Bone marrow smear · May-Grünwald-Giemsa/Pappenheim stain
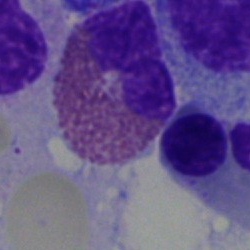Impression — eosinophil.